May-Grünwald-Giemsa/Pappenheim stain · bone marrow smear · brightfield microscopy, 40× oil immersion — 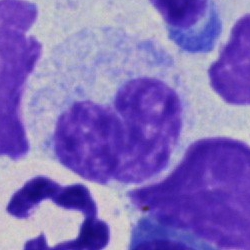 Cell type = metamyelocyte.